May-Grünwald-Giemsa stain; bone marrow aspirate smear
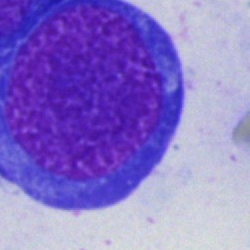 Nucleated red cell.